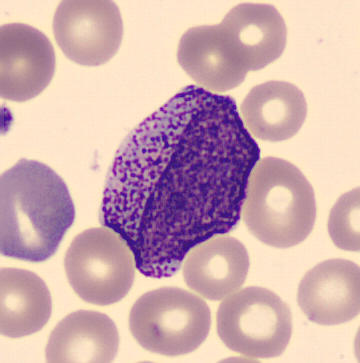Image: MGG-stained. 360×363. Peripheral blood film.

Progranulocyte.